Bone marrow aspirate smear:
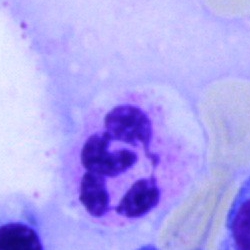

Cell type = segmented neutrophil.